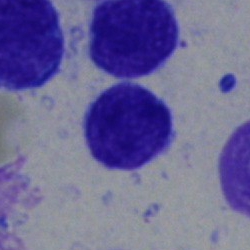

Classification — lymphocyte.